Bone marrow smear — 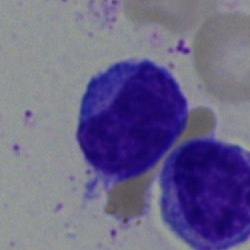A lymphocyte.